Bone marrow aspirate smear: 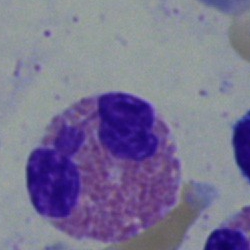
Q: What cell is this?
A: An eosinophil.